MGG-stained · bone marrow aspirate smear — 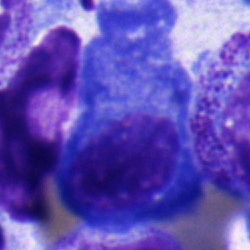A plasma cell.